Bone marrow aspirate smear · May-Grünwald-Giemsa/Pappenheim stain · 250×250:
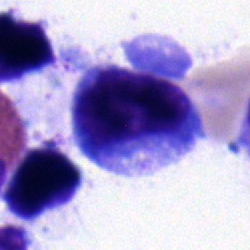Q: Which cell type is shown here?
A: Lymphocyte.